100× objective, oil immersion · peripheral blood film: 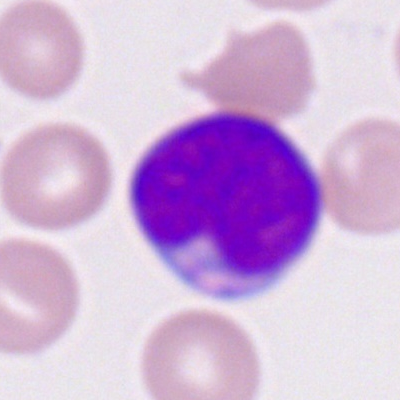
Q: What type of cell is this?
A: A myeloid blast.